Cell of interest centered in the field; 250×250 px; bone marrow smear:
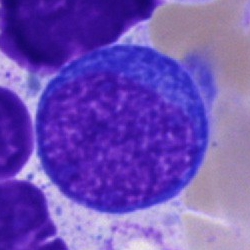 Specimen: bone marrow smear.
Cell: proerythroblast.
Lineage: erythroid.